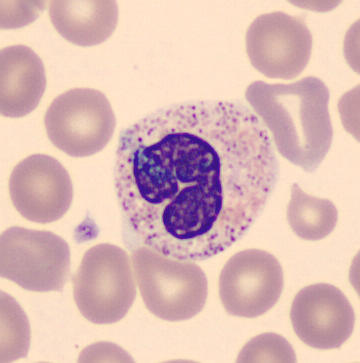A band-form neutrophil on a peripheral blood smear.